Bone marrow aspirate smear.
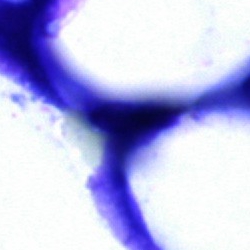
Showing an artifact.